Bone marrow smear
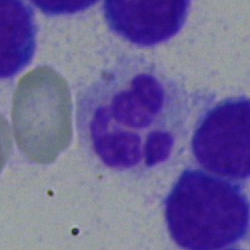

Q: Which cell type is shown here?
A: A polymorphonuclear neutrophil.